Bone marrow smear; MGG-stained.
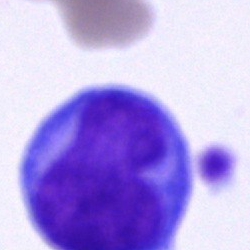
Morphology → blast.